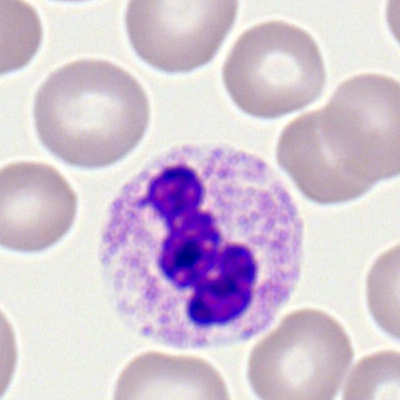 Single-cell crop from a peripheral blood smear: neutrophil (segmented).